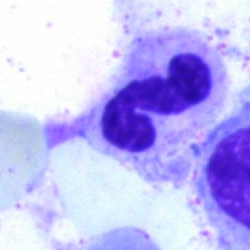The cell shown is a segmented neutrophil.